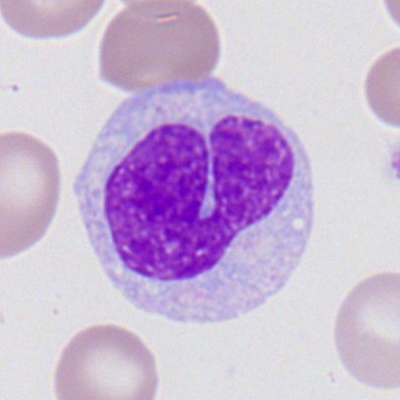

Morphological class — monocyte.